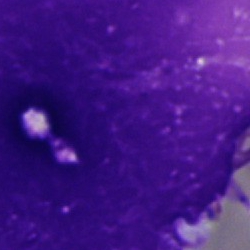
The morphological class is artefact.